Pappenheim-stained. Bone marrow smear:
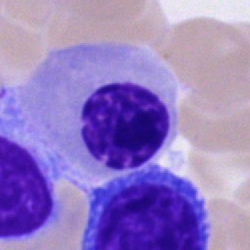

The cell type is erythroblast.